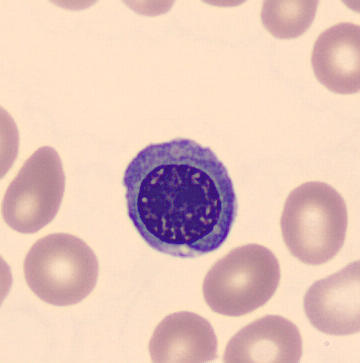This is a nucleated red blood cell.

360×363 px. Peripheral blood smear.